Bone marrow aspirate smear:
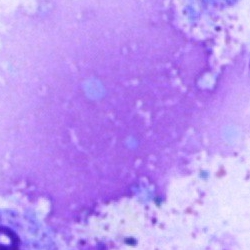Cell type = artifact.